Bone marrow smear:
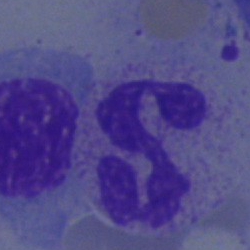Polymorphonuclear neutrophil.